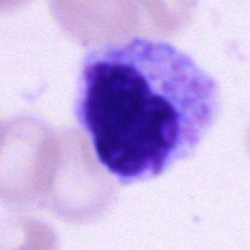

Single-cell crop from a bone marrow smear: segmented neutrophil.